40× oil immersion. Bone marrow aspirate smear — 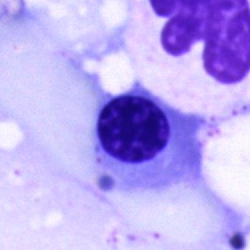

Morphology — nucleated red blood cell.